Peripheral blood smear — 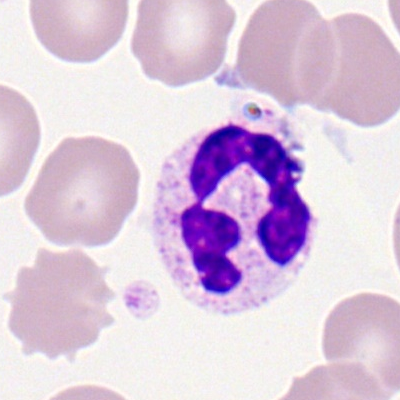Morphology — polymorphonuclear neutrophil.